Bone marrow smear; May-Grünwald-Giemsa stain — 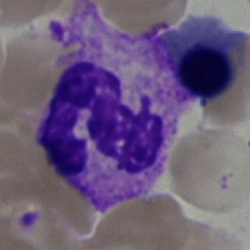Morphology consistent with a segmented neutrophil.